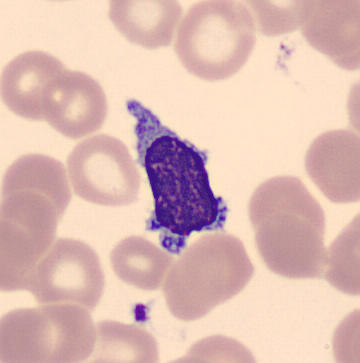

A lymphocyte.